Bone marrow aspirate smear
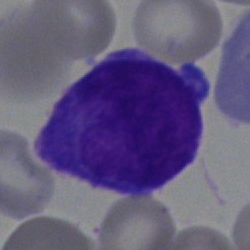 The cell shown is a blast.